May-Grünwald-Giemsa stain. Bone marrow smear:
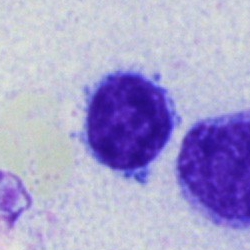This is a lymphocyte.